Bone marrow aspirate smear — 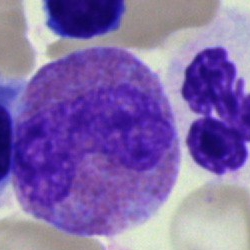 The cell shown is an eosinophilic granulocyte.